Peripheral blood smear — 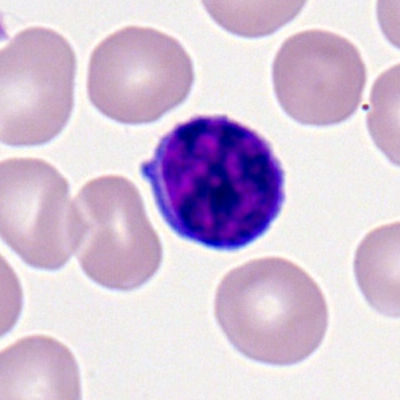
{"cell_type": "typical lymphocyte"}